Bone marrow smear; 250×250 px — 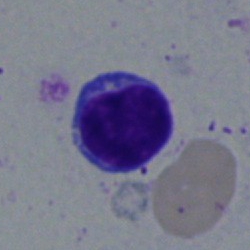

Morphology → lymphocyte.